Peripheral blood film. Romanowsky stain — 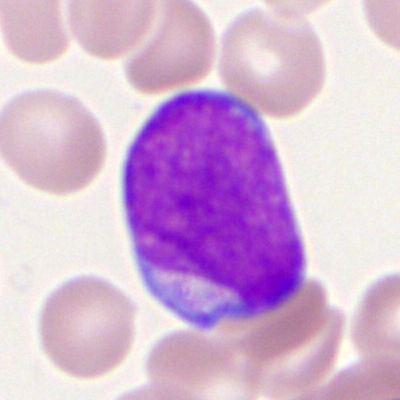

Q: What is shown here?
A: A myeloblast.